Bone marrow smear · image size 250×250.
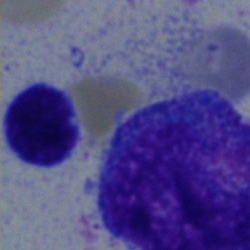A progranulocyte.